Bone marrow aspirate smear.
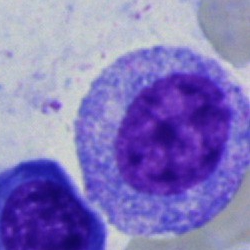

{"cell_type": "progranulocyte", "lineage": "myeloid"}